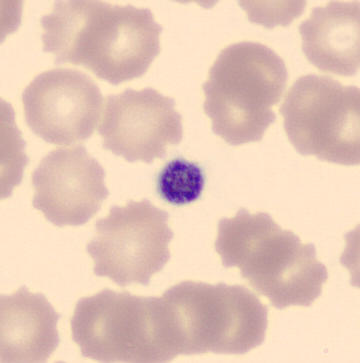Image: Peripheral blood smear.

Morphology consistent with a platelet (thrombocyte).